Brightfield microscopy, 40× oil immersion. Bone marrow aspirate smear:
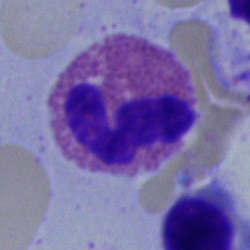
Specimen: bone marrow smear.
Classification: eosinophil.
Lineage: myeloid.